Bone marrow smear
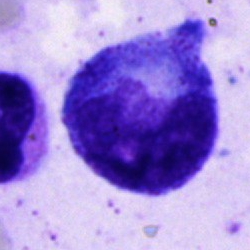Promyelocyte.